Bone marrow aspirate smear — 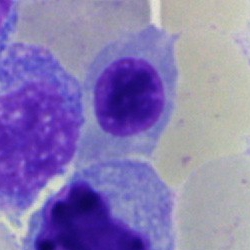
Specimen: bone marrow aspirate smear.
Morphological class: erythroblast.
Lineage: erythroid.